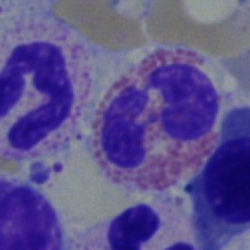{"cell_type": "eosinophilic granulocyte", "lineage": "myeloid"}